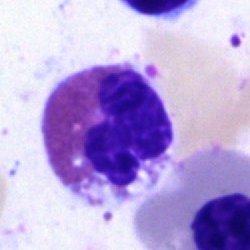
Cell type = eosinophil.